Bone marrow aspirate smear
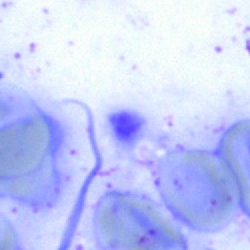Cell — artifact.